Bone marrow aspirate smear
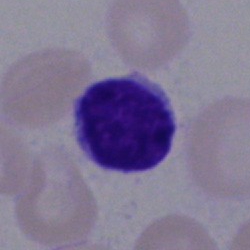
Specimen: bone marrow aspirate smear.
Cell type: lymphocyte.
Lineage: lymphoid.